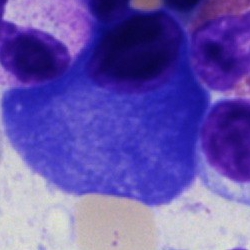
The classification is plasma cell.